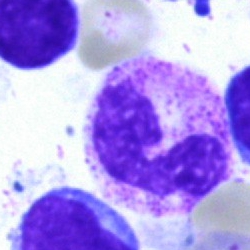 A segmented neutrophil on a bone marrow smear.